Bone marrow aspirate smear — 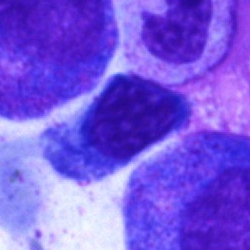Morphology consistent with a lymphocyte.